Bone marrow smear:
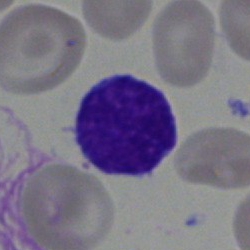
Showing a lymphocyte.